Bone marrow smear: 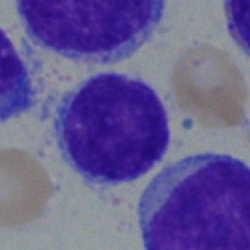 This is a lymphocyte.